Field centered on one cell · bone marrow smear:
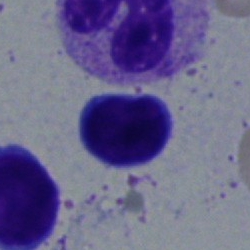

Morphological class = lymphocyte.